Single-cell crop. Bone marrow smear — 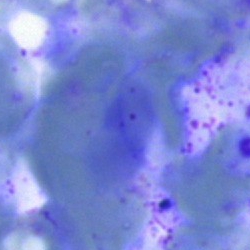Artifact.